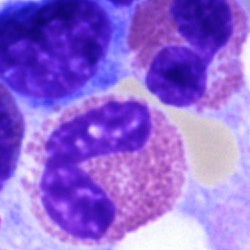

Specimen: bone marrow aspirate smear.
Morphological class: eosinophil.